Peripheral blood film
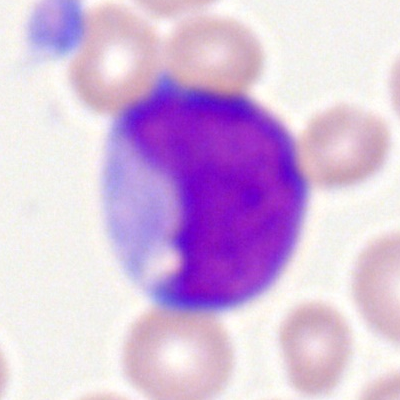Morphology consistent with a myeloblast.